Bone marrow smear — 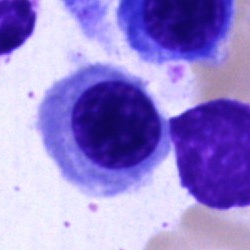Q: What is shown here?
A: This is a normoblast.